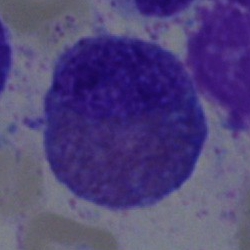
Q: What type of cell is this?
A: It is an eosinophilic granulocyte.